Bone marrow aspirate smear.
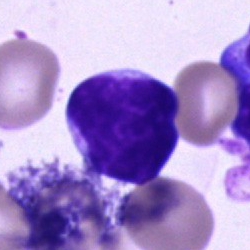Showing a lymphocyte.